40× oil immersion · bone marrow aspirate smear · field centered on one cell — 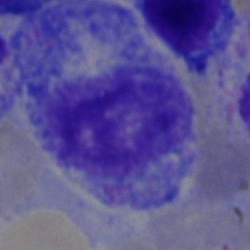 The cell shown is a myelocyte.